Bone marrow smear; 250×250; brightfield microscopy, 40× oil immersion: 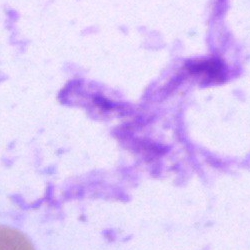

Specimen: bone marrow smear.
Morphological class: artifact.